Bone marrow smear
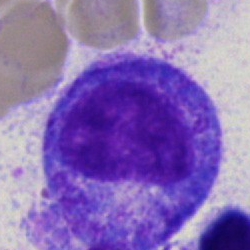

The cell shown is a progranulocyte.